Bone marrow smear. 250×250 px: 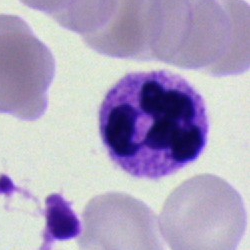

This is a segmented neutrophil.